May-Grünwald-Giemsa/Pappenheim stain; bone marrow smear; 250×250
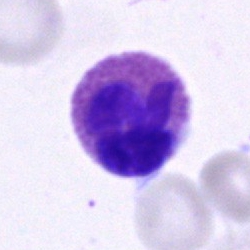
{"cell_type": "eosinophil", "lineage": "myeloid"}